Bone marrow smear · brightfield microscopy, 40× oil immersion: 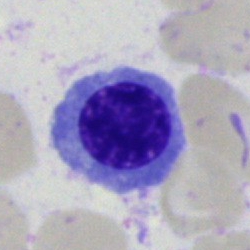Q: Which cell type is shown here?
A: Plasma cell.